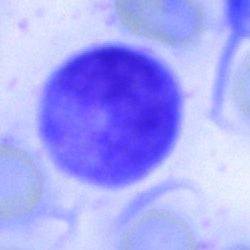

Q: What cell is this?
A: Unidentifiable cell.